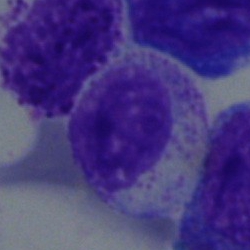

Showing a myelocyte.